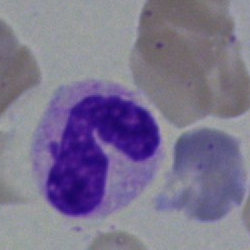
Q: What is the morphological classification of this cell?
A: A band-form neutrophil.